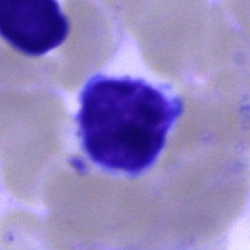 A lymphocyte.